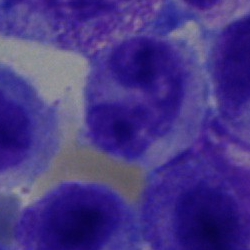

Morphology consistent with a band neutrophil.